Bone marrow aspirate smear; brightfield, 40× oil-immersion objective; 250×250 px:
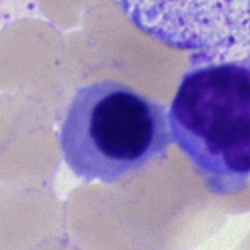

Specimen: bone marrow smear.
Cell type: nucleated red cell.
Lineage: erythroid.